Bone marrow aspirate smear: 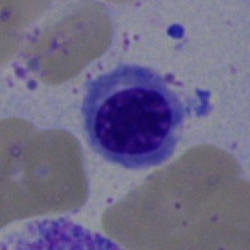
Morphological class: normoblast.